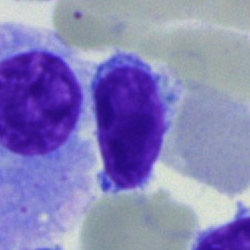
Bone marrow aspirate smear, cell at the center — lymphocyte.